250×250 px · bone marrow aspirate smear:
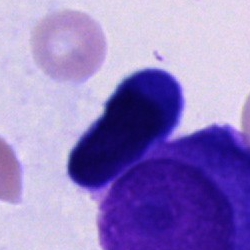

Q: Identify the cell.
A: This is an unidentifiable cell.